Bone marrow smear; single-cell crop; brightfield, 40× oil-immersion objective — 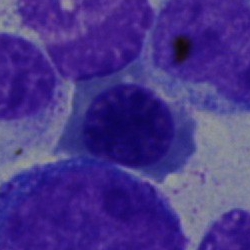A normoblast.